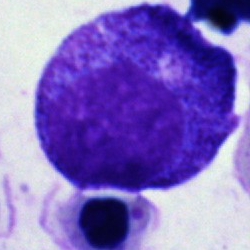

Impression — progranulocyte.